Bone marrow aspirate smear · 250×250 · single-cell crop:
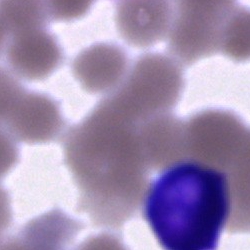Morphology consistent with an artifact.